250×250 · bone marrow aspirate smear — 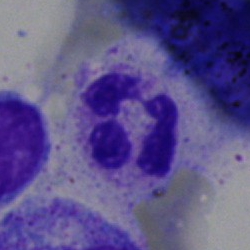Q: What cell is this?
A: It is a polymorphonuclear neutrophil.